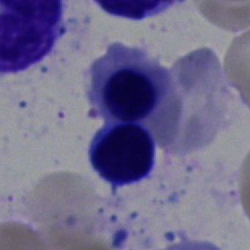Single-cell crop from a bone marrow smear: erythroblast.